Bone marrow aspirate smear: 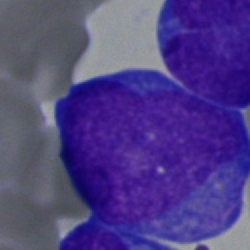
The morphological class is blast.